Bone marrow aspirate smear · MGG-stained
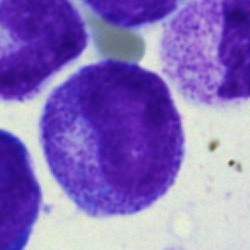
Classification = myelocyte.